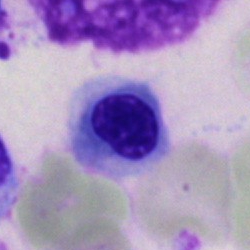

Q: What cell is this?
A: Nucleated red cell.